Brightfield, 40× oil-immersion objective · 250×250 · bone marrow aspirate smear:
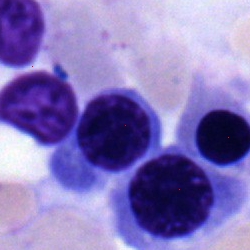Q: What is the morphological classification of this cell?
A: This is a nucleated red cell.